Bone marrow aspirate smear — 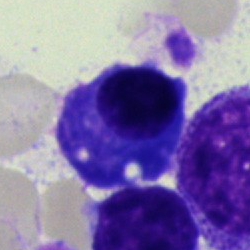 A plasma cell.